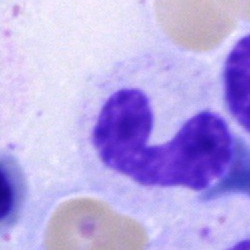

{"cell_type": "band-form neutrophil"}